Bone marrow aspirate smear:
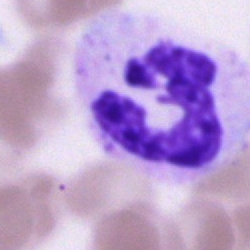Cell — segmented neutrophil.